Bone marrow smear:
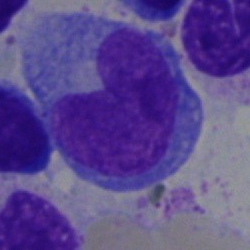

Specimen: bone marrow smear.
Cell: monocyte.
Lineage: myeloid.